Bone marrow aspirate smear.
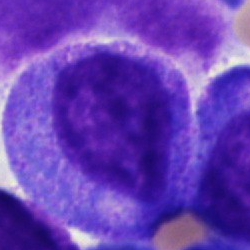 This is a myelocyte.